May-Grünwald-Giemsa/Pappenheim stain. Bone marrow smear: 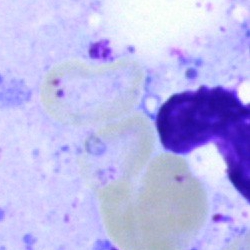

Q: What is shown here?
A: Artifact.